Bone marrow smear.
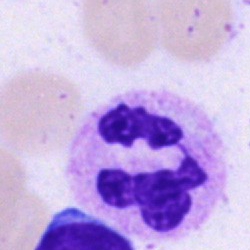
Morphology — segmented neutrophil.